Peripheral blood film. Cropped around one cell — 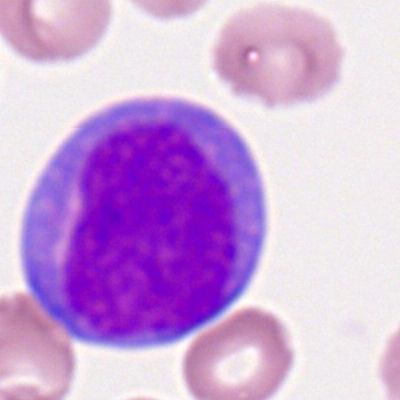
Specimen: peripheral blood smear.
Classification: myeloblast.
Lineage: myeloid.